250×250 · bone marrow aspirate smear.
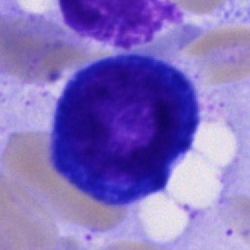

Specimen: bone marrow smear.
Cell: pronormoblast.